Peripheral blood film: 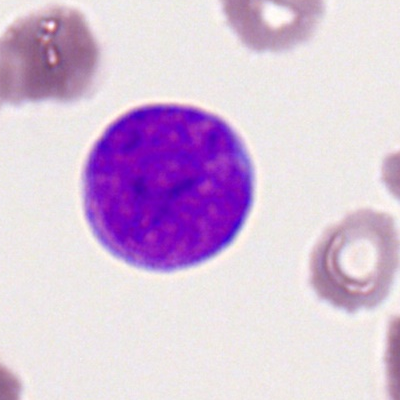{"cell_type": "myeloblast"}